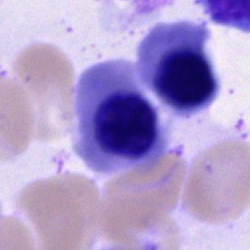
This is an erythroblast.